Image size 250×250; single-cell crop; bone marrow aspirate smear: 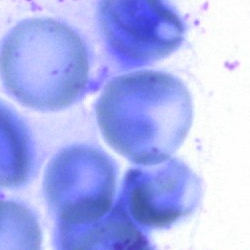An artifact.